May-Grünwald-Giemsa/Pappenheim stain. Bone marrow smear.
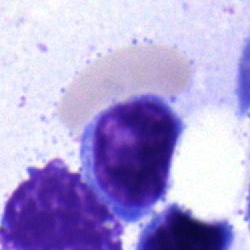

Impression — lymphocyte.